100× oil immersion. Peripheral blood smear. 400×400 px
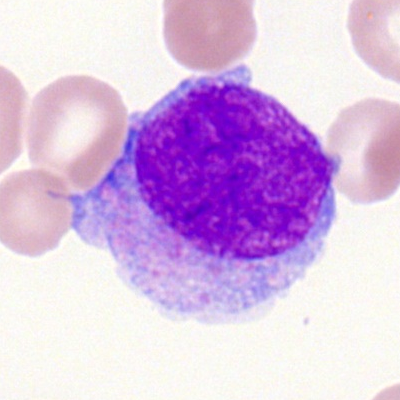
The cell shown is a myeloid blast.